May-Grünwald-Giemsa/Pappenheim stain. Bone marrow smear — 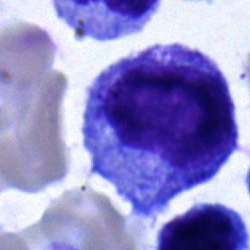
Q: What is shown here?
A: This is a progranulocyte.